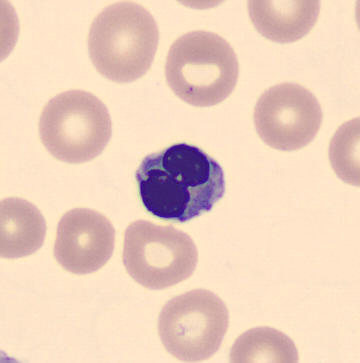
Q: What is shown here?
A: A nucleated red blood cell. Peripheral blood smear.